250×250 px. 40× objective, oil immersion. Bone marrow smear
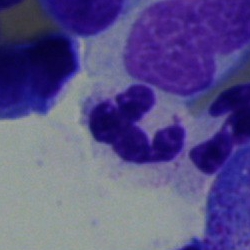 Morphological class — polymorphonuclear neutrophil.